Bone marrow aspirate smear; 40× objective, oil immersion:
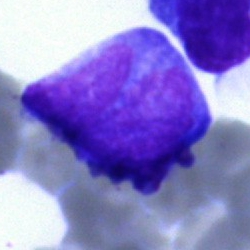 Q: What type of cell is this?
A: This is a lymphocyte (immature).